Brightfield microscopy, 40× oil immersion · single-cell crop · bone marrow aspirate smear.
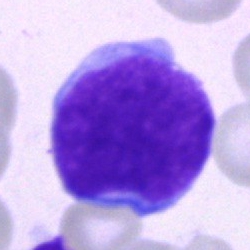

Morphology consistent with a blast.